Peripheral blood film
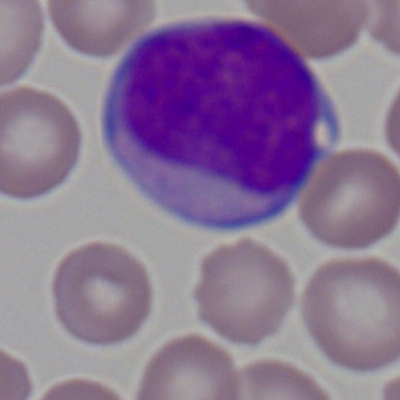
Myeloblast.